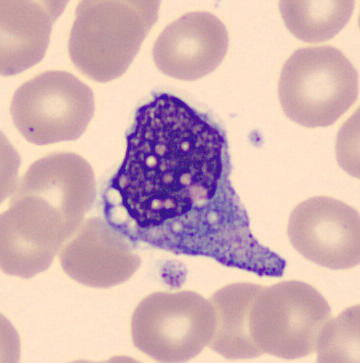 Cell at the center identified as a monocyte.
Image: Peripheral blood film · May-Grünwald-Giemsa-stained.